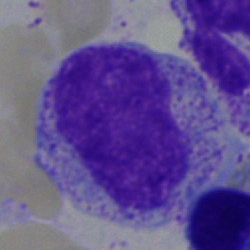
{"cell_type": "myelocyte"}